Bone marrow smear: 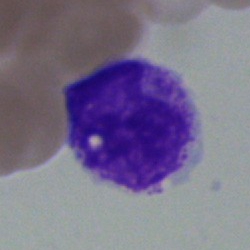

The cell shown is an artifact.